250×250 px · bone marrow smear · brightfield microscopy, 40× oil immersion: 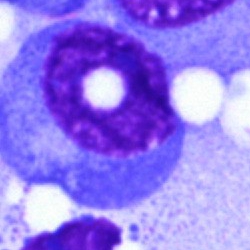
Q: What cell is this?
A: Plasma cell.